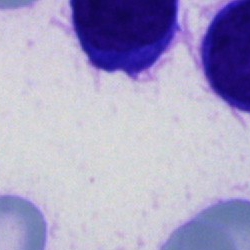 An other cell on a bone marrow smear.